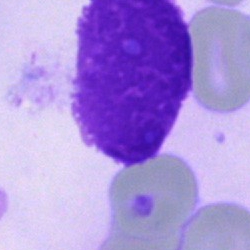
Cell at the center identified as an artifact.